Bone marrow aspirate smear:
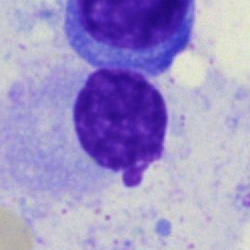

This is an artifact.